Cropped around one cell · bone marrow smear — 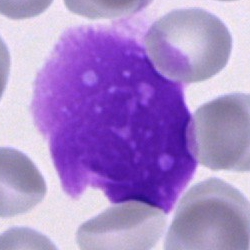The cell is artifact.